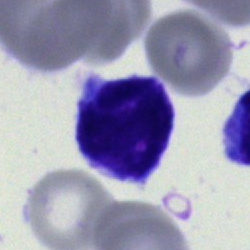

Single-cell crop from a bone marrow smear: blast.